Bone marrow smear
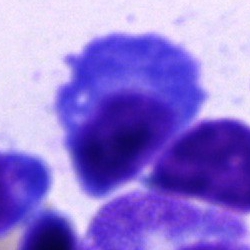 Cell type — plasma cell.